MGG-stained. Bone marrow smear — 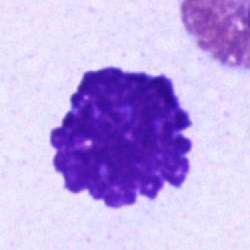

Cell at the center identified as an artifact.